Bone marrow smear
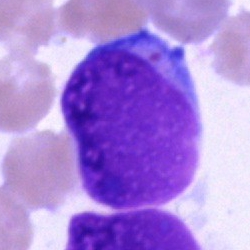 Specimen: bone marrow aspirate smear.
Morphological class: artefact.